Bone marrow aspirate smear; 250 by 250 pixels.
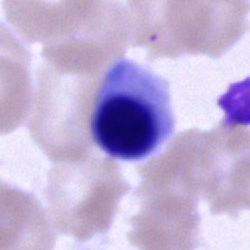 Cell type: normoblast.